Bone marrow smear: 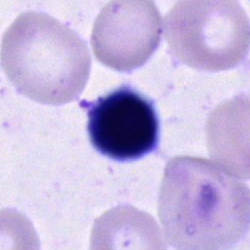 This is an unidentifiable cell.